Bone marrow aspirate smear: 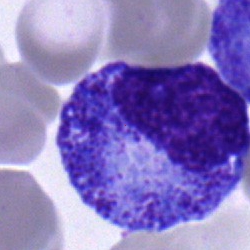 Cell: progranulocyte.